Bone marrow smear: 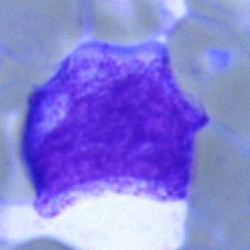
Progranulocyte.